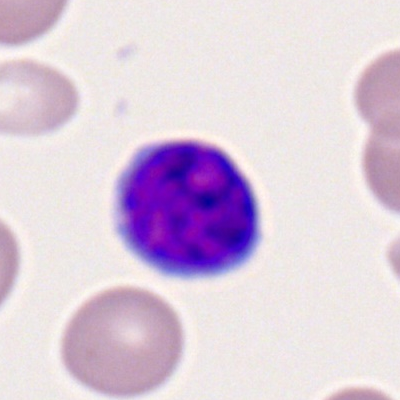A typical lymphocyte.